Bone marrow aspirate smear: 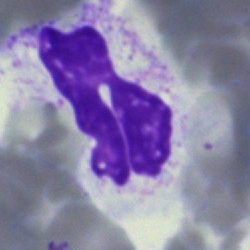Morphology consistent with a segmented neutrophil.